Bone marrow smear; cropped around one cell: 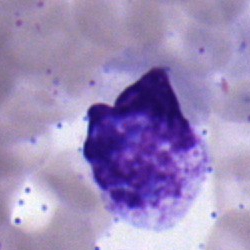Q: What type of cell is this?
A: A segmented neutrophil.